Bone marrow smear: 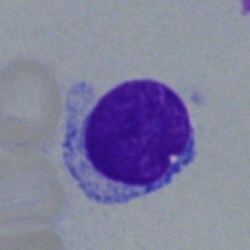 Q: What is shown here?
A: Lymphocyte.